Bone marrow smear: 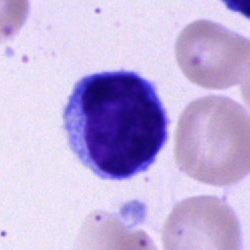

This is a lymphocyte.